250×250 px. Bone marrow aspirate smear. May-Grünwald-Giemsa/Pappenheim stain — 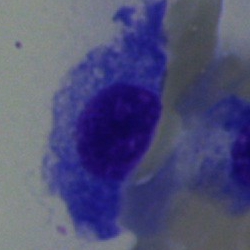Q: What is shown here?
A: A plasma cell.